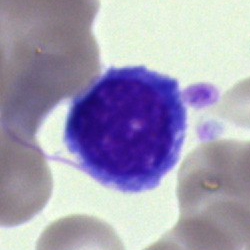 Cell type — unidentifiable cell.